400×400; peripheral blood film — 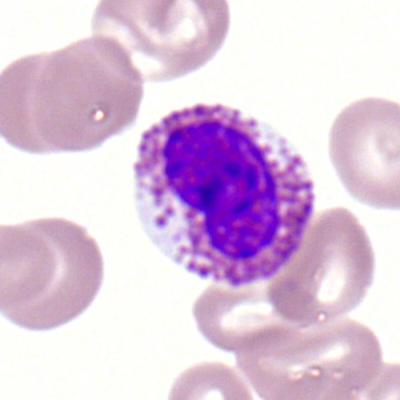

Cell at the center identified as an eosinophilic granulocyte.